Bone marrow aspirate smear. Single-cell crop. Pappenheim-stained.
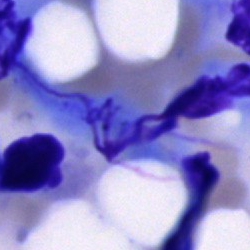 Artifact.